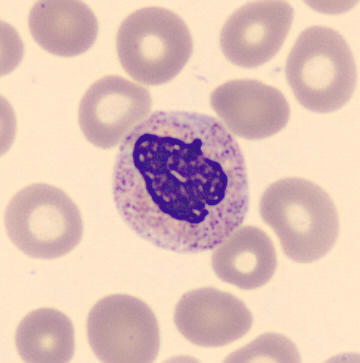Single-cell crop; peripheral blood film.

This is a stab cell.